40× oil immersion. Bone marrow smear: 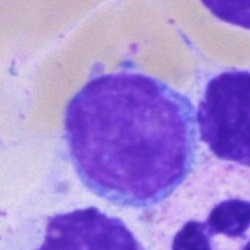
Showing a lymphocyte.